Pappenheim-stained. Bone marrow aspirate smear. 250 by 250 pixels
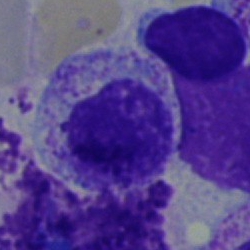
{"cell_type": "myelocyte"}